Bone marrow aspirate smear: 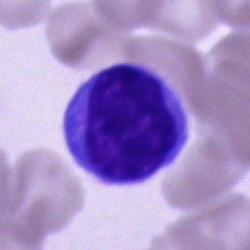

Specimen: bone marrow smear.
Cell: lymphocyte.
Lineage: lymphoid.